40× objective, oil immersion · bone marrow smear: 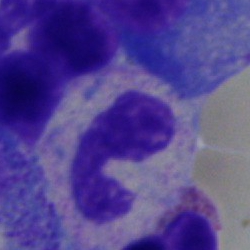 Classification = neutrophil (band).